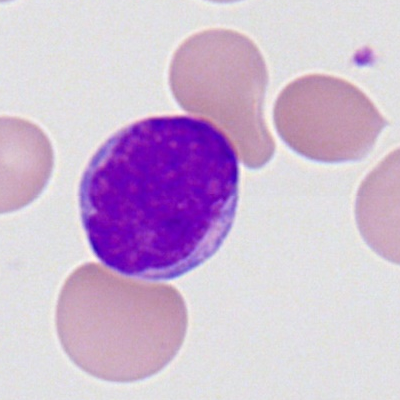 Cell type — myeloblast.